Bone marrow smear. Image size 250×250. Field centered on one cell
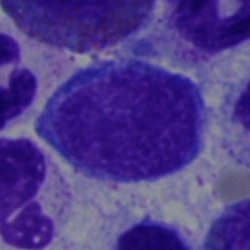
The classification is lymphocyte.